Bone marrow aspirate smear.
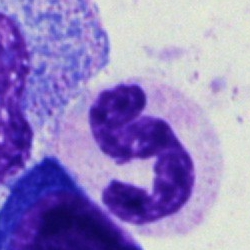

Morphological class: neutrophil (segmented).